Bone marrow aspirate smear: 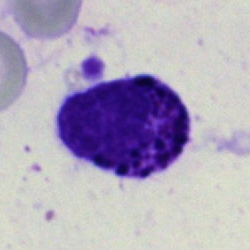

Cell at the center identified as a basophilic granulocyte.